40× objective, oil immersion · bone marrow aspirate smear: 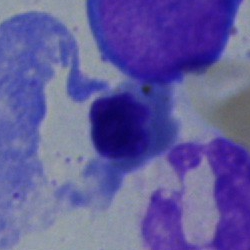

The cell type is normoblast.